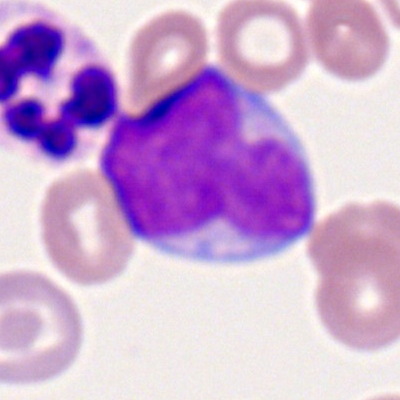 Myeloblast.